Bone marrow aspirate smear; 250 by 250 pixels — 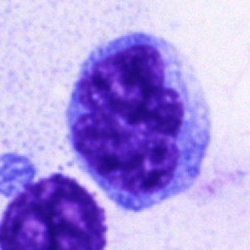

Q: Which cell type is shown here?
A: A blast cell.